Bone marrow smear
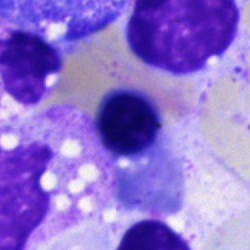 {"cell_type": "nucleated red blood cell"}